400×400 px · 100× oil immersion · peripheral blood film.
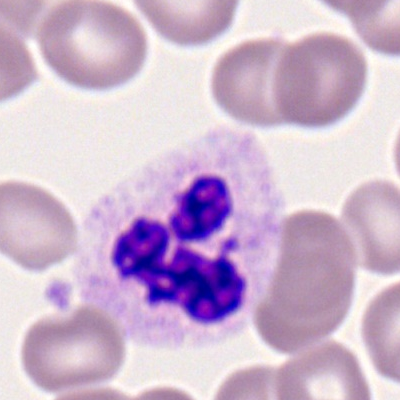
Showing a segmented neutrophil.